Bone marrow smear · 40× oil immersion: 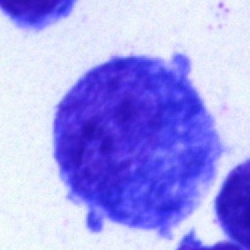
The cell shown is a promyelocyte.